Bone marrow smear; 40× objective, oil immersion; Pappenheim-stained — 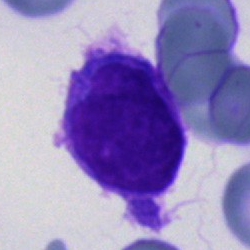 Q: Which cell type is shown here?
A: Blast cell.